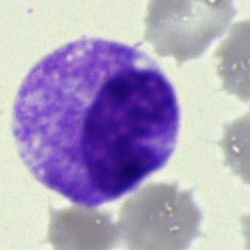 Specimen: bone marrow aspirate smear.
Cell type: stab cell.
Lineage: myeloid.